Bone marrow aspirate smear: 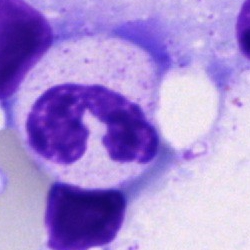
Specimen: bone marrow aspirate smear.
Cell: polymorphonuclear neutrophil.